Bone marrow aspirate smear · single-cell crop — 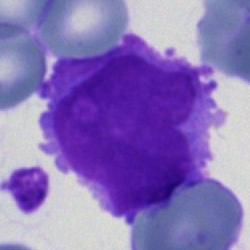 Cell at the center identified as a blast.